May Grünwald-Giemsa stain. Peripheral blood smear: 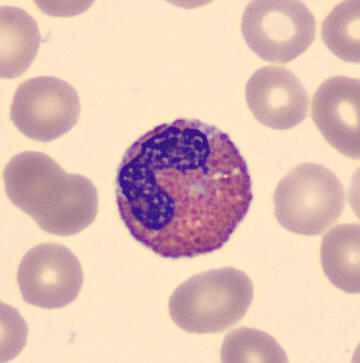

This is an eosinophil.